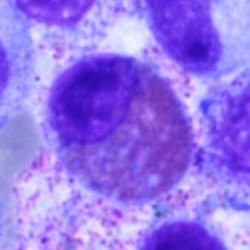The cell is eosinophilic granulocyte.